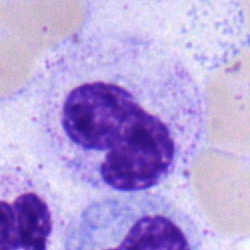 Morphology → stab cell.